Bone marrow aspirate smear
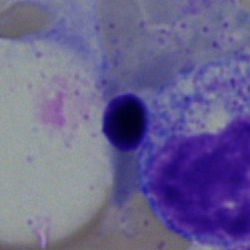
Classification = erythroblast.